Field centered on one cell. Bone marrow smear — 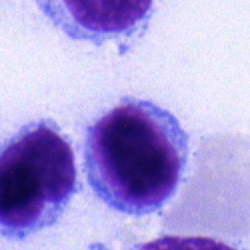Morphological class — lymphocyte.